Peripheral blood smear; field centered on one cell
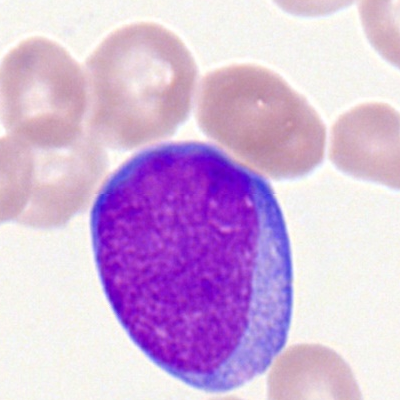 Q: Identify the cell.
A: This is a myeloid blast.